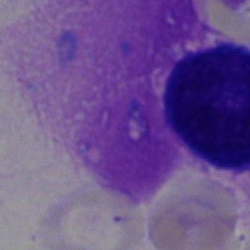 Cell = artifact.